Romanowsky-type stain · peripheral blood film — 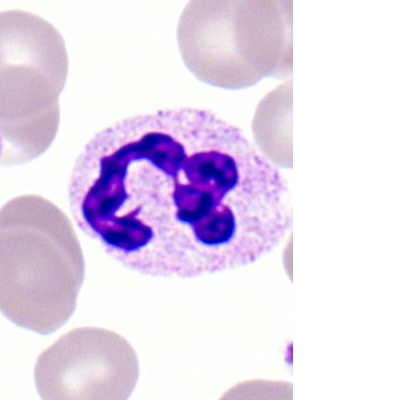 Morphology → segmented neutrophil.